Bone marrow aspirate smear:
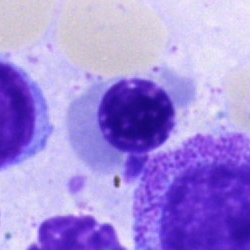

Erythroblast.